Bone marrow smear: 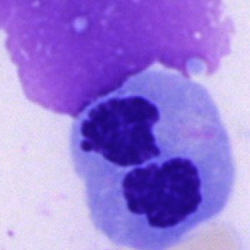

Q: What type of cell is this?
A: A normoblast.